Bone marrow smear: 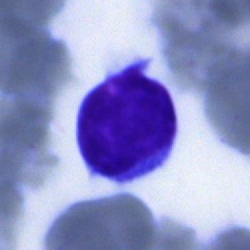This is a lymphocyte.